Field centered on one cell. Bone marrow smear. Image size 250×250.
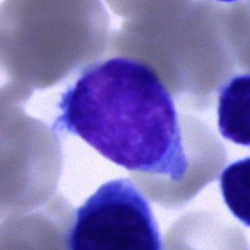

The cell is lymphocyte.